Bone marrow aspirate smear; single-cell crop
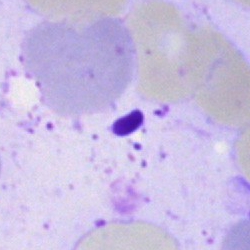 Cell: artefact.